Bone marrow aspirate smear:
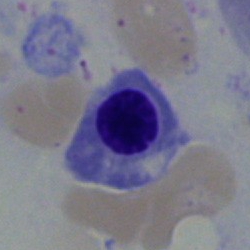
Showing a nucleated red blood cell.